Bone marrow aspirate smear: 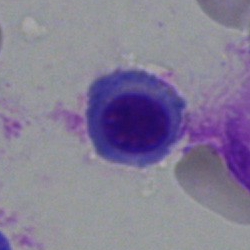

Morphology → normoblast.